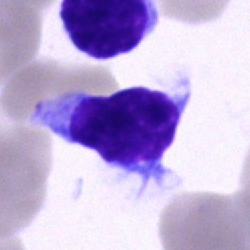 Cell type: lymphocyte.